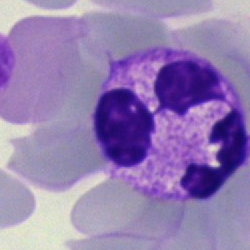
Specimen: bone marrow aspirate smear.
Cell type: polymorphonuclear neutrophil.